May-Grünwald-Giemsa stain. Bone marrow aspirate smear. 250 by 250 pixels — 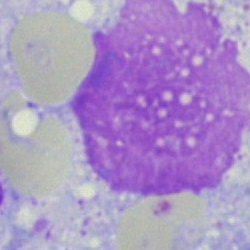The morphological class is artifact.